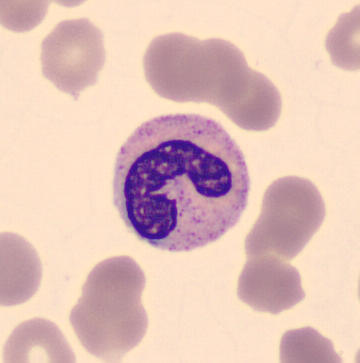
The cell shown is a band-form neutrophil.
Acquisition: Peripheral blood film · CellaVision DM96 digital cell image.